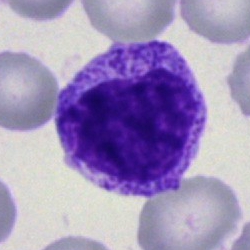Specimen: bone marrow smear.
Classification: myelocyte.
Lineage: myeloid.